Bone marrow smear.
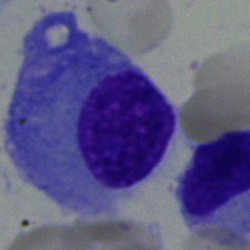
{"cell_type": "plasmacyte", "lineage": "lymphoid"}